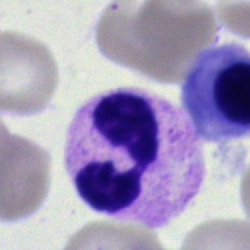Cell type: segmented neutrophil.